250×250 px; bone marrow aspirate smear; single-cell crop
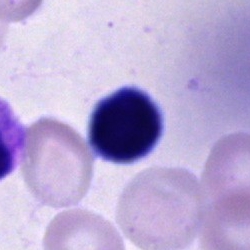 Cell = unidentifiable cell.